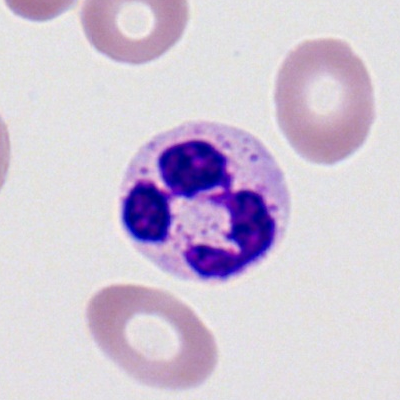

Peripheral blood film, cell at the center — polymorphonuclear neutrophil.